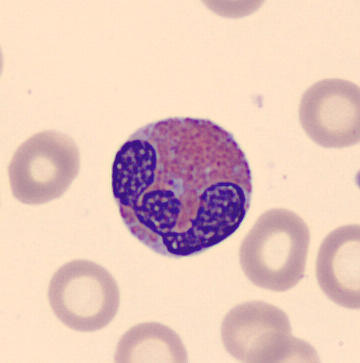 The classification is eosinophilic granulocyte.